Bone marrow aspirate smear. Pappenheim-stained. Field centered on one cell
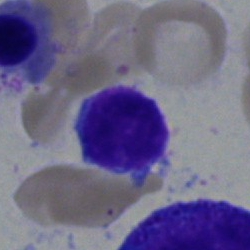

Specimen: bone marrow aspirate smear.
Classification: lymphocyte.